Bone marrow smear. Pappenheim-stained:
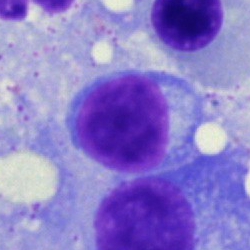
Morphology — lymphocyte.